Single-cell crop. Bone marrow aspirate smear: 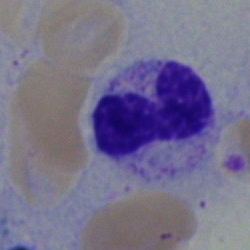
Showing a neutrophil (band).